Bone marrow smear:
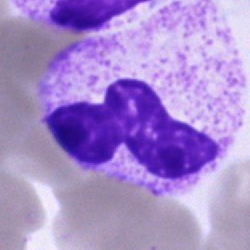

Morphology — polymorphonuclear neutrophil.